Bone marrow smear. May-Grünwald-Giemsa stain.
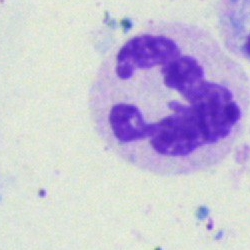Polymorphonuclear neutrophil.